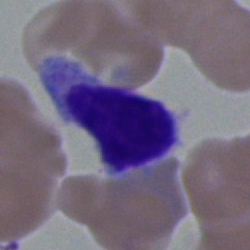 Cell — lymphocyte.